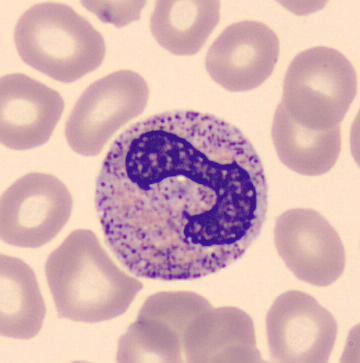

Preparation: Peripheral blood smear. Single-cell crop. Imaged on a CellaVision DM96 analyser. Cell type = neutrophil (band).